Bone marrow aspirate smear. 250×250. Brightfield microscopy, 40× oil immersion:
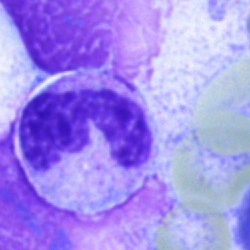

Classification = polymorphonuclear neutrophil.